Peripheral blood film — 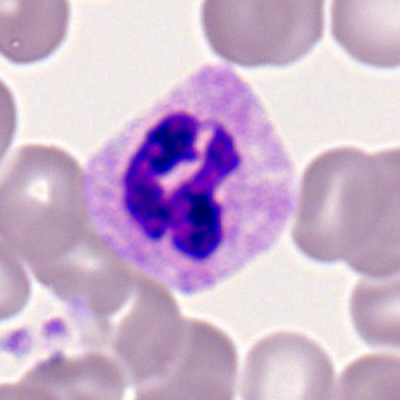

Morphology consistent with a neutrophil (segmented).